Bone marrow smear. Single-cell crop:
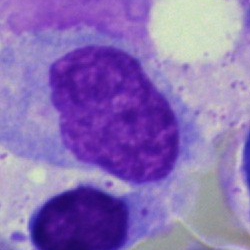 Q: Identify the cell.
A: A monocyte.